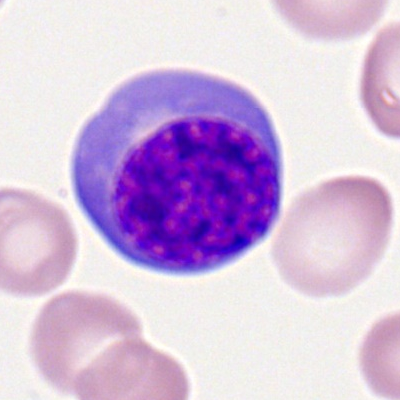
Morphology — nucleated red cell.